Bone marrow smear · single-cell crop.
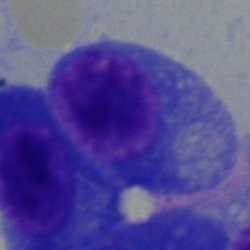
Classification — plasma cell.